Bone marrow aspirate smear. MGG-stained:
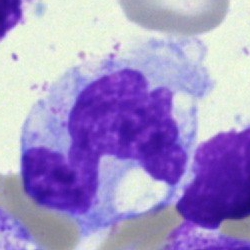 Q: What type of cell is this?
A: Monocyte.